Peripheral blood film:
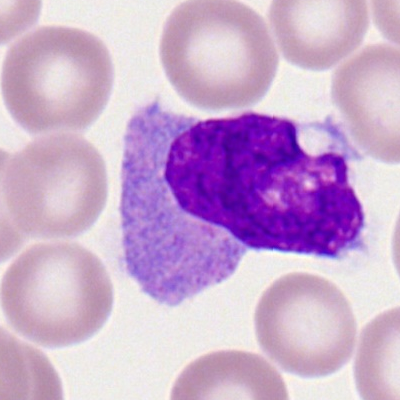
Q: What type of cell is this?
A: A monocyte.